Bone marrow smear — 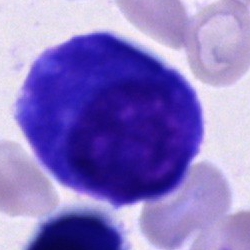

Cell: plasma cell.